250×250; bone marrow smear: 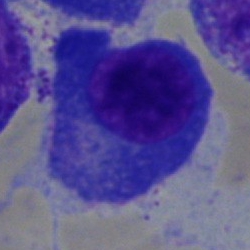Plasmacyte.